Brightfield, 40× oil-immersion objective. Bone marrow smear: 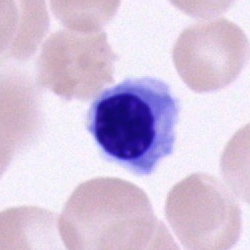Q: What is shown here?
A: It is an erythroblast.